Bone marrow aspirate smear: 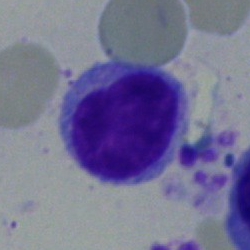
Cell type — lymphocyte.